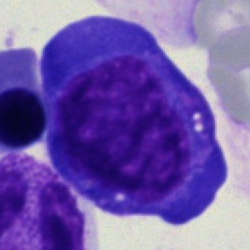

{"cell_type": "nucleated red blood cell", "lineage": "erythroid"}